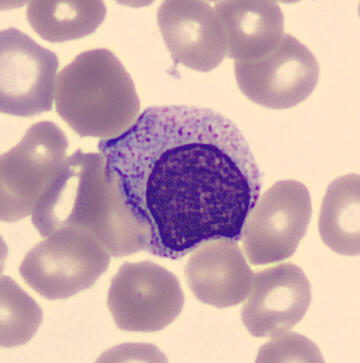
Specimen: peripheral blood smear.
Morphological class: myelocyte.
Lineage: myeloid.

Preparation: Imaged on a CellaVision DM96 analyser.